Bone marrow smear.
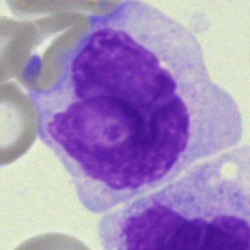

Showing a monocyte.